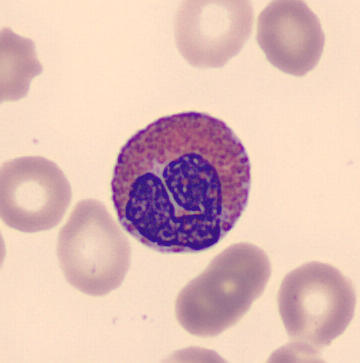

An eosinophil on a peripheral blood smear.